Bone marrow smear — 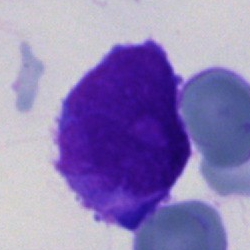 {"cell_type": "blast"}